Bone marrow aspirate smear: 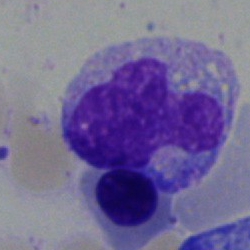Cell type = monocyte.